Bone marrow aspirate smear.
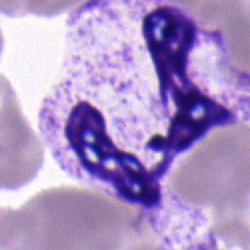

Morphology → segmented neutrophil.